Brightfield, 100× oil-immersion objective; field centered on one cell; peripheral blood smear:
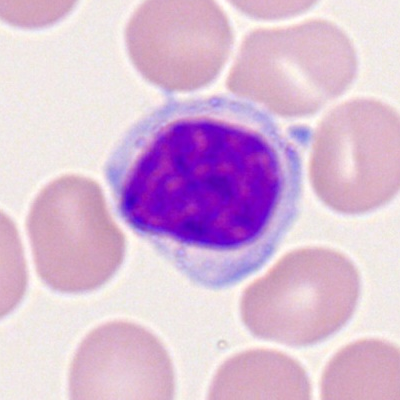 Q: What cell is this?
A: This is a lymphocyte.